Bone marrow smear.
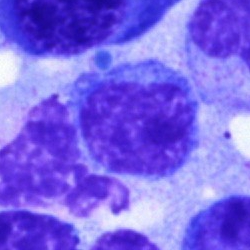
{"cell_type": "lymphocyte"}